Bone marrow aspirate smear:
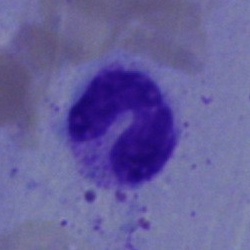

The cell type is band neutrophil.